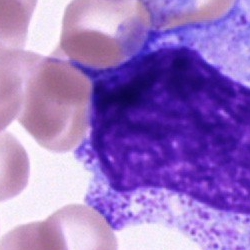
Q: What cell is this?
A: This is a progranulocyte.